Bone marrow aspirate smear; MGG-stained; 40× oil immersion
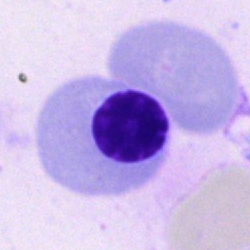Normoblast.